Brightfield, 40× oil-immersion objective; cropped around one cell; bone marrow smear: 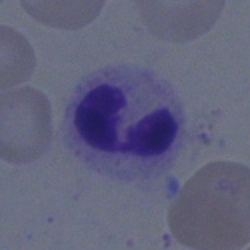
A polymorphonuclear neutrophil.